Bone marrow aspirate smear. 250 by 250 pixels
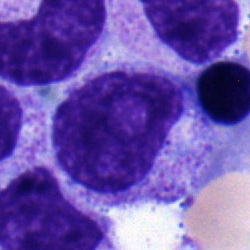

{"cell_type": "myelocyte", "lineage": "myeloid"}